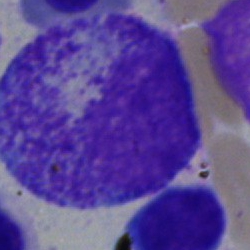

This is a promyelocyte.